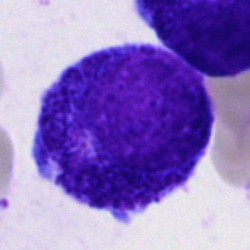 Bone marrow aspirate smear, cell at the center — progranulocyte.